250×250. Field centered on one cell. Bone marrow smear:
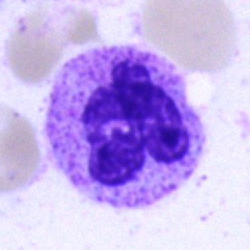

Cell type — segmented neutrophil.